Bone marrow aspirate smear · cell of interest centered in the field.
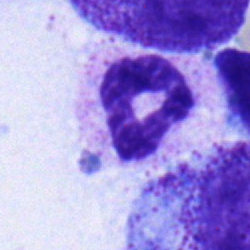 Showing a neutrophil (band).